Bone marrow aspirate smear · cell of interest centered in the field.
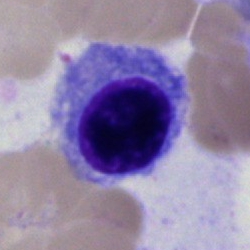Nucleated red blood cell.